Peripheral blood film: 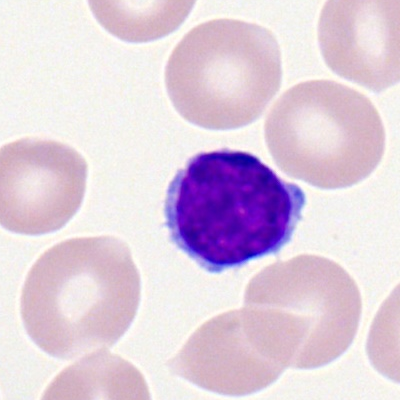

Impression — lymphocyte.